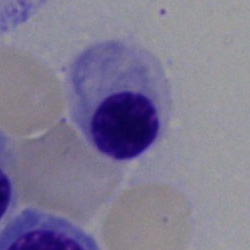Bone marrow aspirate smear, cell at the center — nucleated red blood cell.